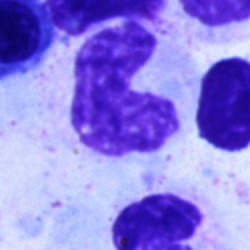A band-form neutrophil on a bone marrow smear.